40× oil immersion. Bone marrow smear:
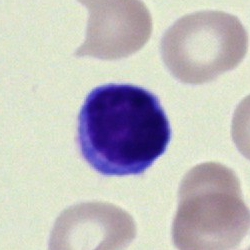Cell at the center identified as a lymphocyte.